Bone marrow aspirate smear — 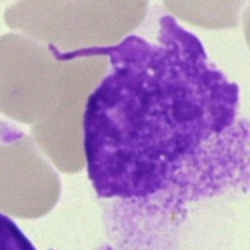Q: What is shown here?
A: It is an artifact.